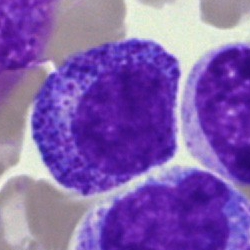
Bone marrow smear showing a myelocyte.